100× oil immersion, 14.14 px/µm; peripheral blood film; 400×400 px — 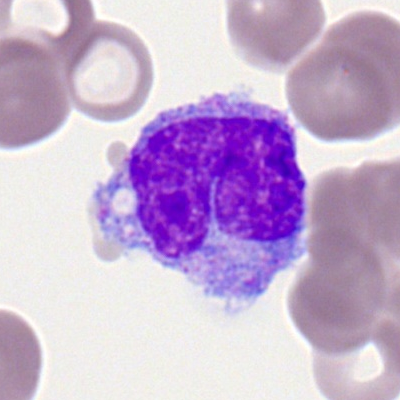

Specimen: peripheral blood smear.
Morphological class: monocyte.
Lineage: myeloid.